Image size 400×400. Romanowsky-stained. Peripheral blood smear: 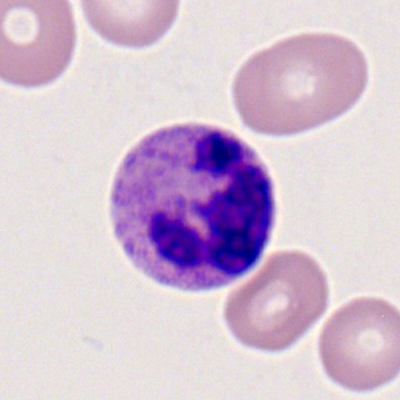
Morphological class — polymorphonuclear neutrophil.